Bone marrow smear: 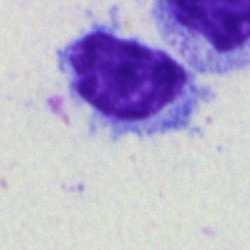Q: What type of cell is this?
A: Lymphocyte.